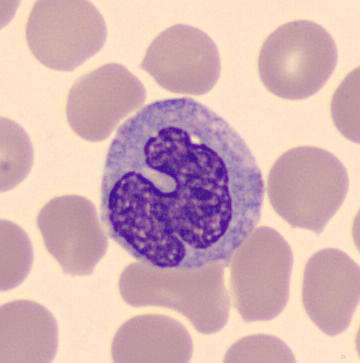 Acquisition: Peripheral blood film.
Classification: monocyte.